Bone marrow smear:
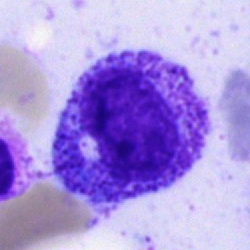 Classification — promyelocyte.